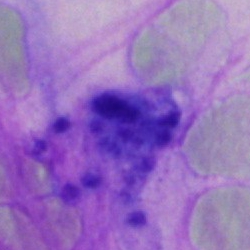

Bone marrow smear showing an artefact.